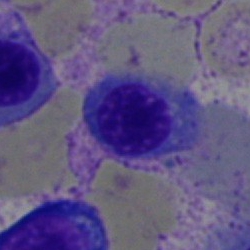

Specimen: bone marrow aspirate smear.
Classification: nucleated red cell.
Lineage: erythroid.